Bone marrow aspirate smear · 250 by 250 pixels.
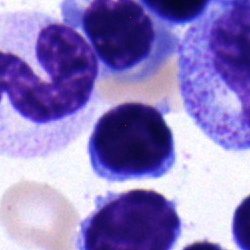 The cell shown is a lymphocyte.